Bone marrow smear · MGG-stained — 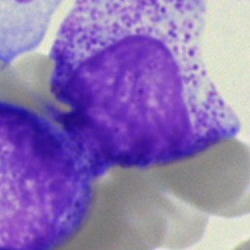
Q: What is shown here?
A: It is a myelocyte.